Bone marrow smear. Brightfield, 40× oil-immersion objective. Pappenheim-stained — 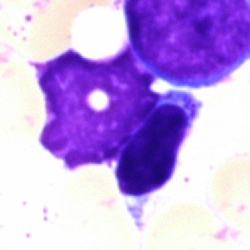Artifact.